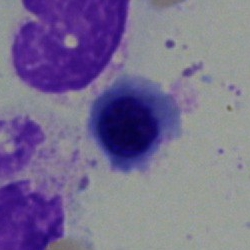 Nucleated red cell.